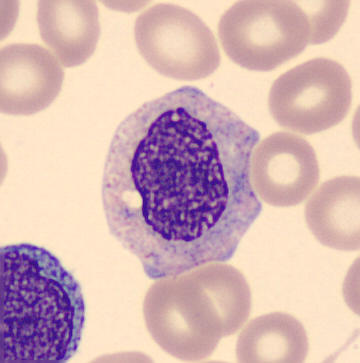The morphological class is myelocyte. 360×363 px; imaged on a CellaVision DM96 analyser; peripheral blood film.